Peripheral blood film: 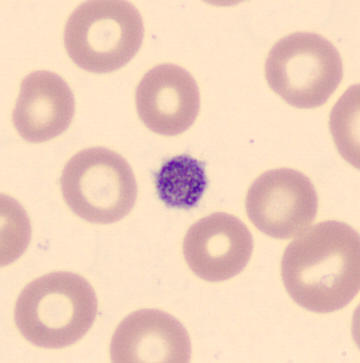 Specimen: peripheral blood smear.
Cell type: thrombocyte.